250×250. Bone marrow smear — 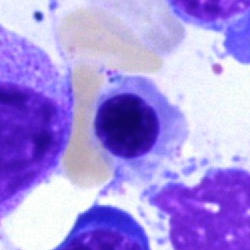 A normoblast.